Bone marrow smear. Single-cell crop: 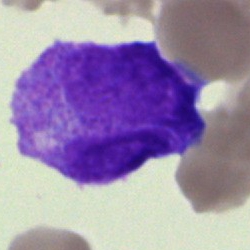Q: What is shown here?
A: It is a blast.